Bone marrow smear: 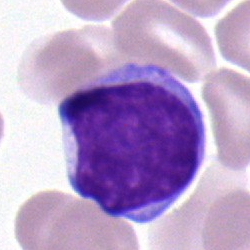 Impression → lymphocyte.